Bone marrow aspirate smear
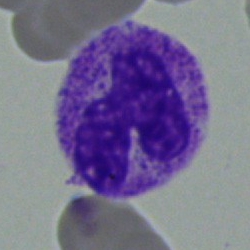
A stab cell.